Bone marrow aspirate smear:
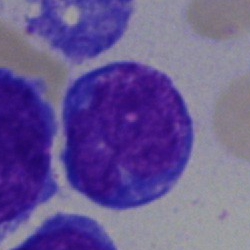

Morphology → blast.